May-Grünwald-Giemsa stain · bone marrow aspirate smear
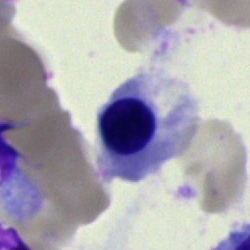

Q: What is shown here?
A: A normoblast.